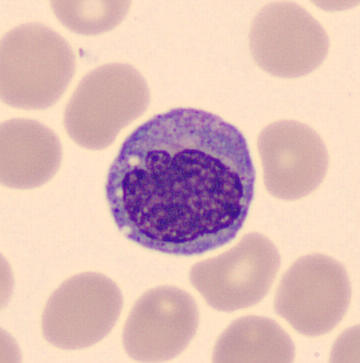

Specimen: peripheral blood film.
Cell type: monocyte.